Bone marrow aspirate smear; brightfield, 40× oil-immersion objective — 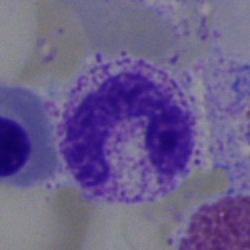{"cell_type": "segmented neutrophil", "lineage": "myeloid"}